Bone marrow smear. Single-cell crop: 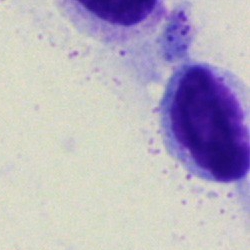
Morphology → artifact.